Peripheral blood film. 400×400 px
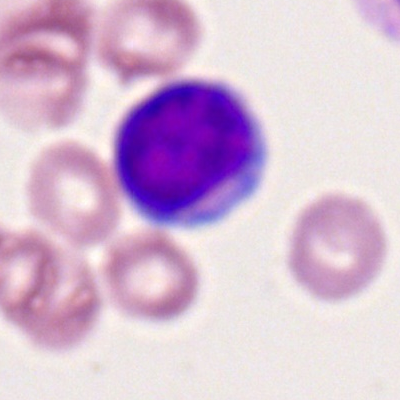

Cell — typical lymphocyte.